May-Grünwald-Giemsa stain; bone marrow smear
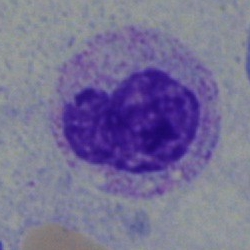Band neutrophil.